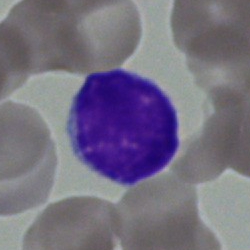Q: What is the morphological classification of this cell?
A: It is a lymphocyte.